Bone marrow aspirate smear — 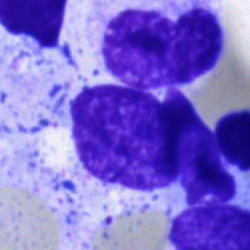Morphology consistent with an artefact.